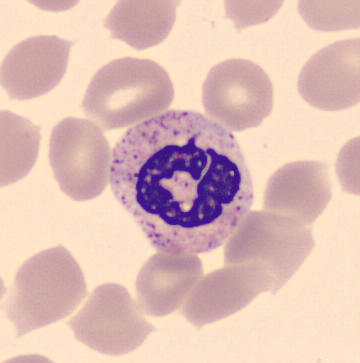

Specimen: peripheral blood smear.
Classification: neutrophil (segmented).